Bone marrow aspirate smear; May-Grünwald-Giemsa/Pappenheim stain:
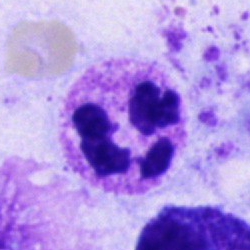Cell type: neutrophil (segmented).